Bone marrow smear.
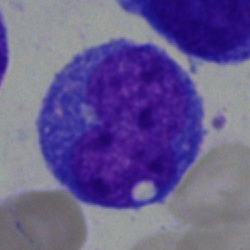 Cell type — blast cell.